Bone marrow smear. 250 by 250 pixels. Cropped around one cell — 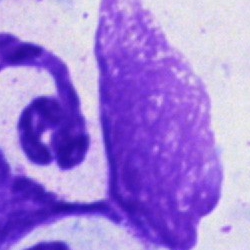

Showing an artefact.